Peripheral blood smear
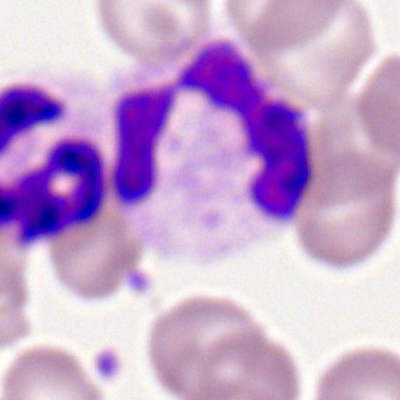
This is a segmented neutrophil.